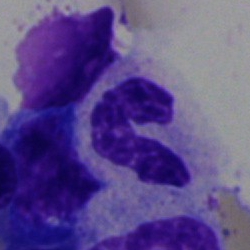

Q: What cell is this?
A: A segmented neutrophil.